Peripheral blood smear.
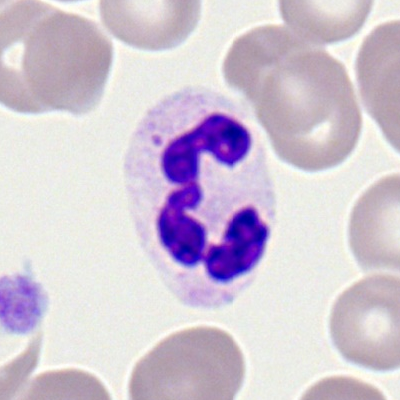Q: Which cell type is shown here?
A: This is a neutrophil (segmented).